Cell of interest centered in the field; 40× objective, oil immersion; bone marrow smear — 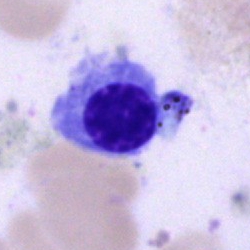Q: What is the morphological classification of this cell?
A: Erythroblast.